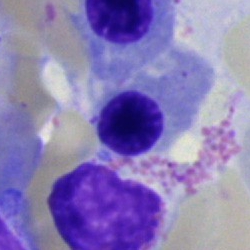Q: What cell is this?
A: It is a nucleated red blood cell.